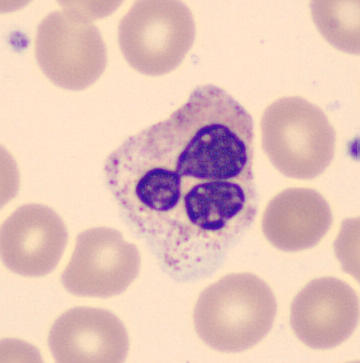 Preparation: Peripheral blood smear.

Cell — segmented neutrophil.